Bone marrow aspirate smear.
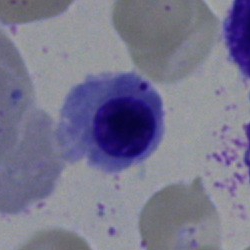 Q: What is the morphological classification of this cell?
A: A nucleated red cell.